40× oil immersion · cell of interest centered in the field · bone marrow smear:
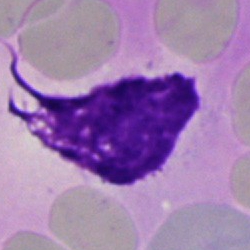
The cell shown is an artefact.